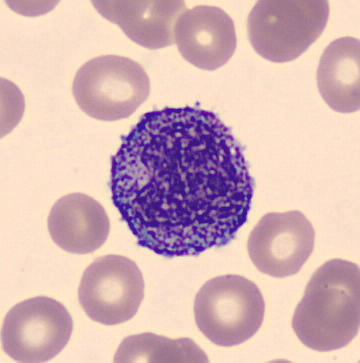Classification: promyelocyte.

Preparation: Peripheral blood smear.